Peripheral blood film; cropped around one cell.
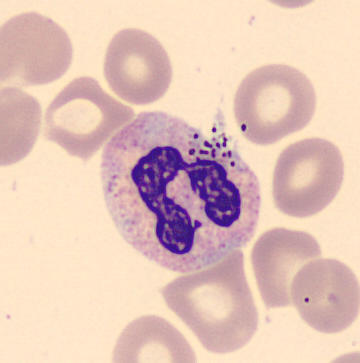
Cell — polymorphonuclear neutrophil.